Bone marrow aspirate smear — 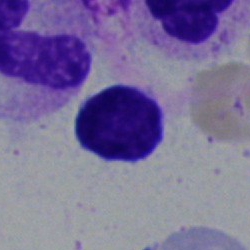

Q: What is the morphological classification of this cell?
A: It is a lymphocyte.